Romanowsky stain · peripheral blood film · 400×400 px:
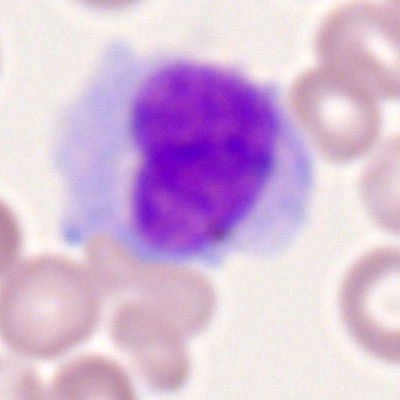 Q: What is the morphological classification of this cell?
A: This is a monocyte.